Bone marrow smear: 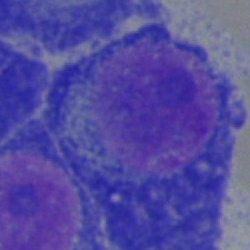{"cell_type": "plasma cell", "lineage": "lymphoid"}